Bone marrow smear
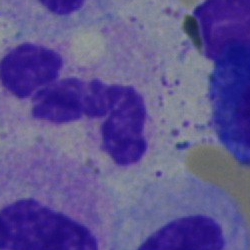 Morphological class — segmented neutrophil.